Bone marrow aspirate smear.
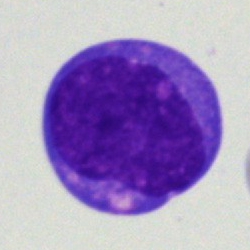A blast.